Field centered on one cell · bone marrow smear: 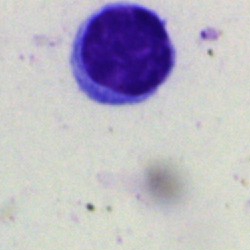

Impression — lymphocyte.